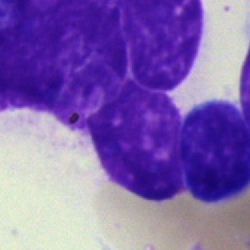
Morphological class — artefact.